Peripheral blood smear. M8 digital microscope (Precipoint), 100× oil immersion. Cell of interest centered in the field: 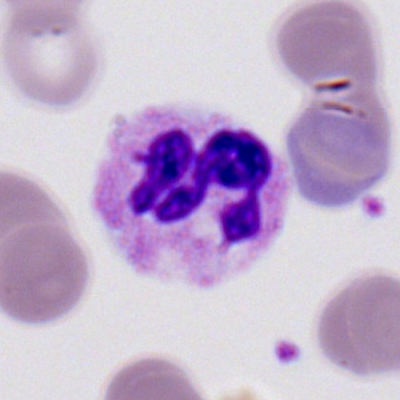 Specimen: peripheral blood smear.
Classification: polymorphonuclear neutrophil.
Lineage: myeloid.